Bone marrow aspirate smear: 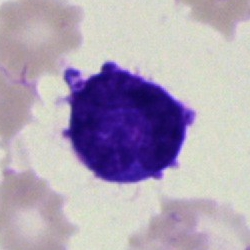Cell = blast cell.